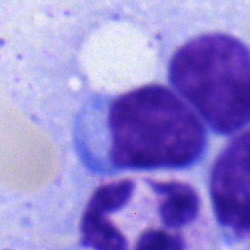 Single-cell crop from a bone marrow smear: lymphocyte.